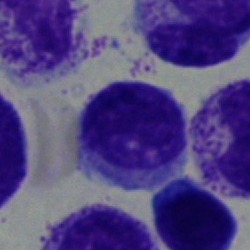
Cell at the center identified as a lymphocyte.